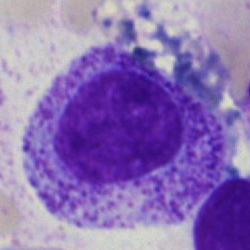

A myelocyte.